Bone marrow aspirate smear:
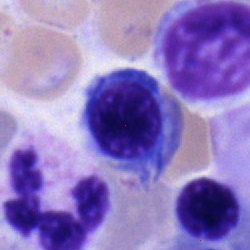Normoblast.